Bone marrow smear: 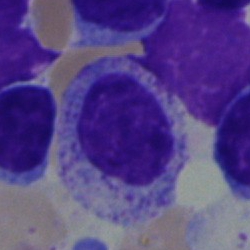

Q: Which cell type is shown here?
A: A myelocyte.